Bone marrow smear.
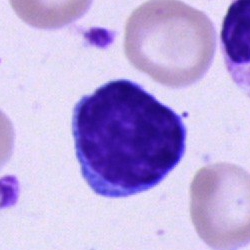Cell: lymphocyte.